Bone marrow aspirate smear. Pappenheim-stained
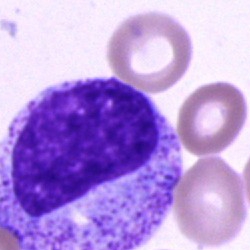

Cell type = promyelocyte.